Bone marrow smear; 40× objective, oil immersion; MGG-stained: 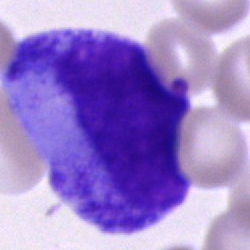Impression — promyelocyte.